Bone marrow aspirate smear: 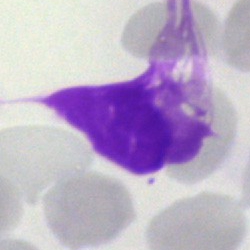

Artefact.